Bone marrow smear: 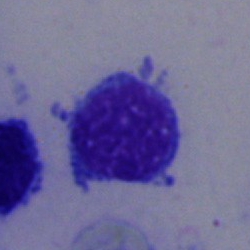The cell shown is a lymphocyte.